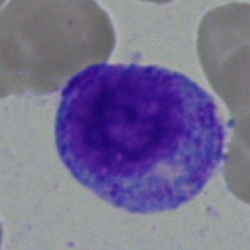Promyelocyte.